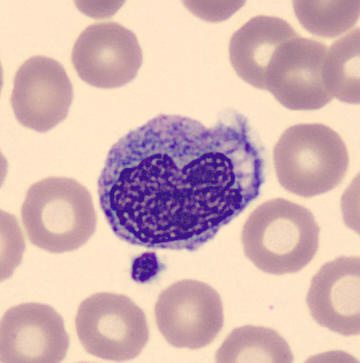Peripheral blood smear.
Monocyte.